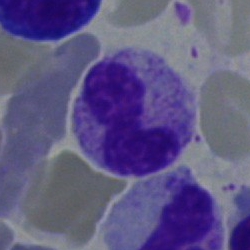 Impression → band-form neutrophil.